Bone marrow smear · brightfield microscopy, 40× oil immersion: 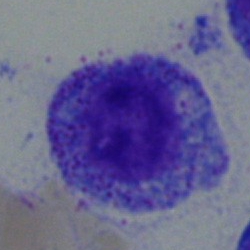
Q: What type of cell is this?
A: Myelocyte.